Cropped around one cell · bone marrow aspirate smear
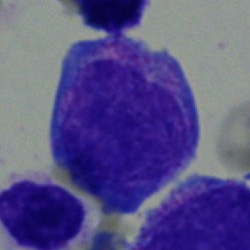 Q: Which cell type is shown here?
A: This is a blast.